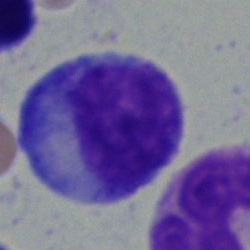
Showing a myelocyte.